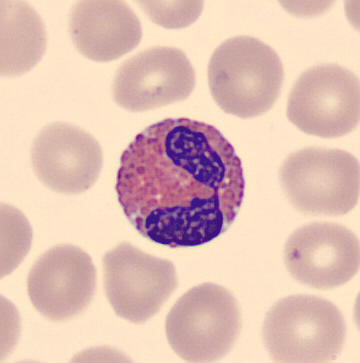
Showing an eosinophil. Automated cell imaging (CellaVision DM96) · peripheral blood film · 360×363.